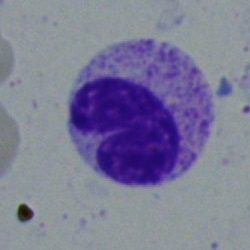
Specimen: bone marrow smear.
Cell: band-form neutrophil.
Lineage: myeloid.